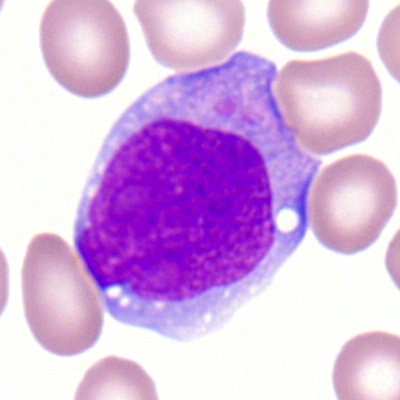Cell type: myeloid blast.